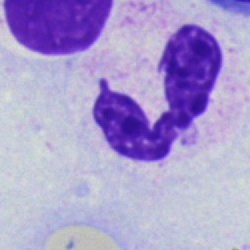
Q: What cell is this?
A: This is a polymorphonuclear neutrophil.